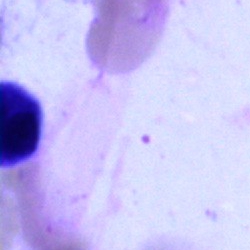
Artefact.